Single-cell crop · bone marrow smear: 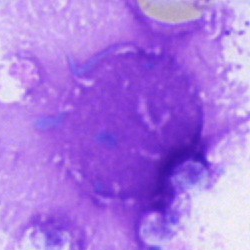
The cell shown is an artifact.